250×250. Bone marrow aspirate smear
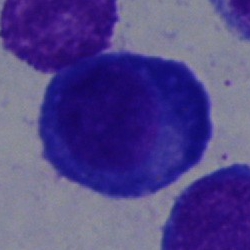

Morphology → plasmacyte.